Bone marrow aspirate smear — 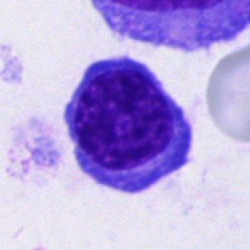 Specimen: bone marrow aspirate smear.
Cell: normoblast.